Cell of interest centered in the field · bone marrow aspirate smear.
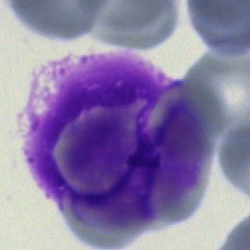
Impression → artefact.